Cropped around one cell; image size 250×250; bone marrow smear:
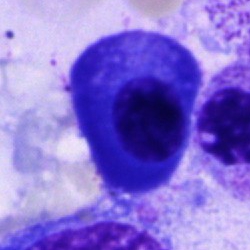 Impression → plasmacyte.